Peripheral blood film. Single-cell crop. 400 by 400 pixels: 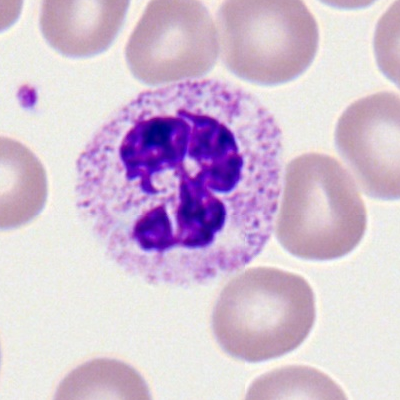

Specimen: peripheral blood film.
Cell: neutrophil (segmented).
Lineage: myeloid.